Peripheral blood smear: 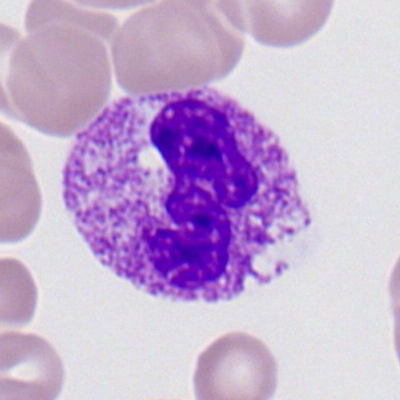
Q: What is the morphological classification of this cell?
A: It is a polymorphonuclear neutrophil.